Bone marrow aspirate smear.
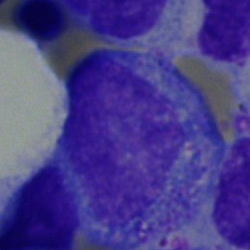Q: What is the morphological classification of this cell?
A: Progranulocyte.